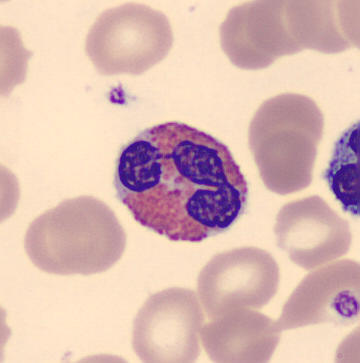
May Grünwald-Giemsa stain; peripheral blood smear. Morphological class: eosinophil.